Peripheral blood film.
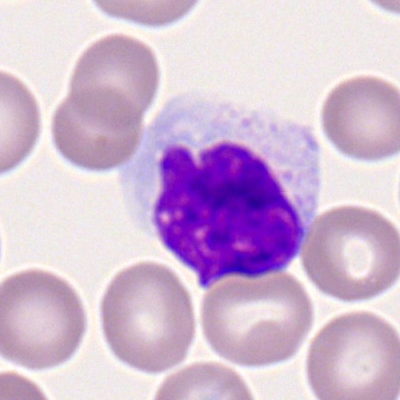

Classification = lymphocyte.